Peripheral blood smear:
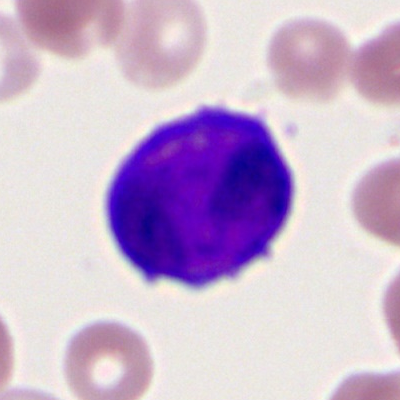
Cell = myeloblast.